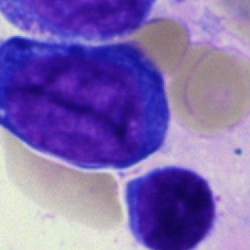 A pronormoblast on a bone marrow smear.